250×250; bone marrow aspirate smear:
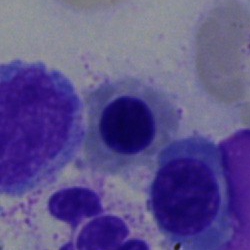Specimen: bone marrow aspirate smear.
Morphological class: nucleated red blood cell.
Lineage: erythroid.